Bone marrow aspirate smear: 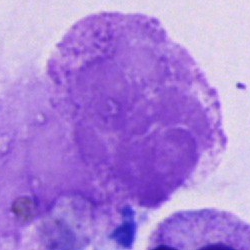

Cell = artefact.